Bone marrow smear
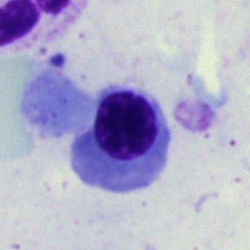 {"cell_type": "erythroblast"}